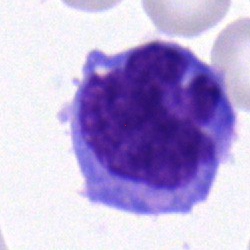

Q: Identify the cell.
A: This is a monocyte.